Bone marrow aspirate smear. Brightfield microscopy, 40× oil immersion. May-Grünwald-Giemsa/Pappenheim stain:
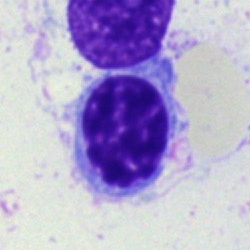

Classification = nucleated red blood cell.